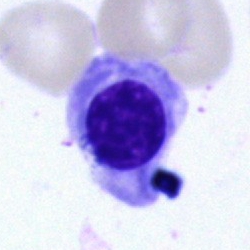 The cell is nucleated red cell.